Image size 250×250. Bone marrow smear — 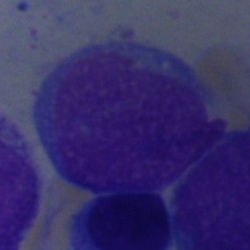

Impression — blast.